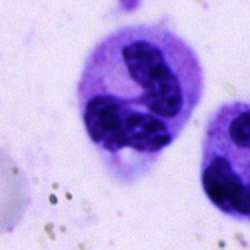

Impression — polymorphonuclear neutrophil.